Bone marrow smear: 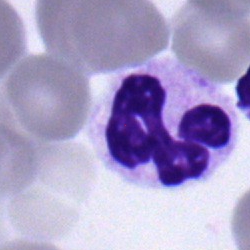

This is a neutrophil (segmented).